Bone marrow aspirate smear; 250×250; brightfield microscopy, 40× oil immersion: 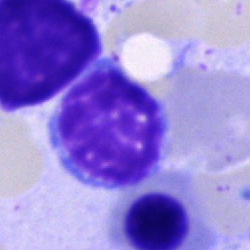
Classification: lymphocyte.